May-Grünwald-Giemsa stain · bone marrow smear — 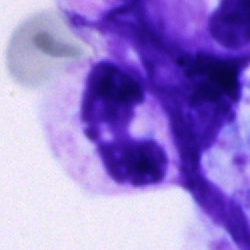 Morphology — polymorphonuclear neutrophil.